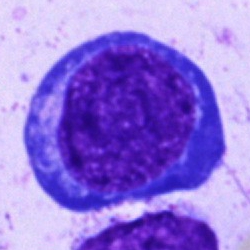
Bone marrow aspirate smear, cell at the center — proerythroblast.